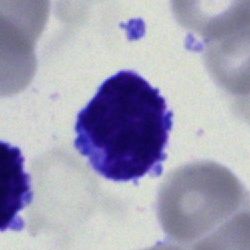Specimen: bone marrow aspirate smear.
Morphological class: blast.